Image size 250×250. Bone marrow smear: 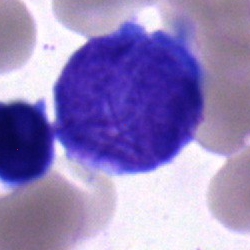Q: What is the morphological classification of this cell?
A: This is a blast cell.